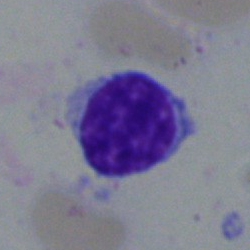Q: Identify the cell.
A: Lymphocyte.